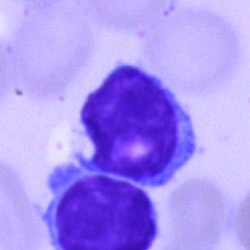Lymphocyte.